Brightfield microscopy, 40× oil immersion; bone marrow smear: 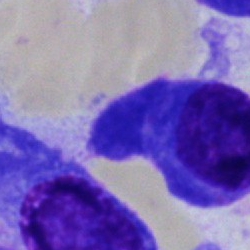 Cell: plasmacyte.